Bone marrow aspirate smear; 40× oil immersion.
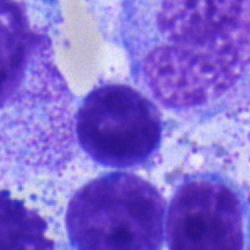

Classification = lymphocyte.